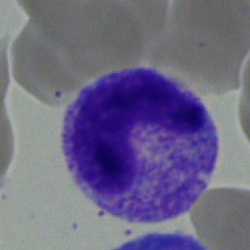Impression — band-form neutrophil.